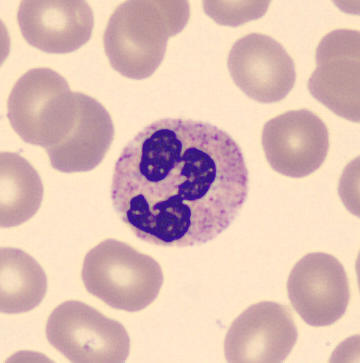Peripheral blood smear.

{"cell_type": "segmented neutrophil", "lineage": "myeloid"}